Bone marrow aspirate smear
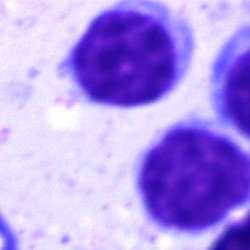 Q: What type of cell is this?
A: A lymphocyte.